400 by 400 pixels · Romanowsky-stained · peripheral blood film.
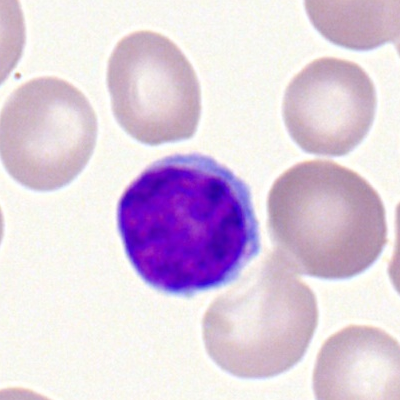

The cell shown is a lymphocyte.